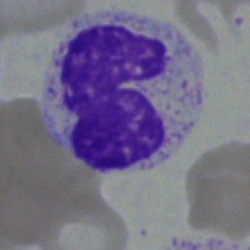Single-cell crop from a bone marrow smear: neutrophil (segmented).